Bone marrow aspirate smear:
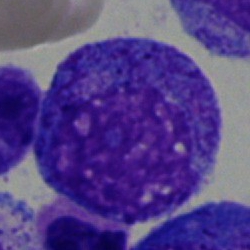Showing a progranulocyte.